Bone marrow aspirate smear.
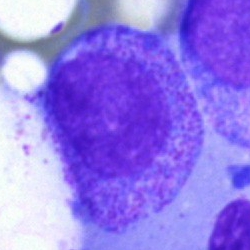

A myelocyte.